Brightfield microscopy, 40× oil immersion. Bone marrow aspirate smear:
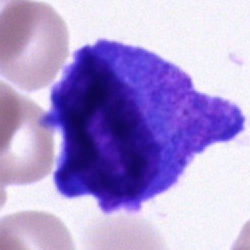

Q: Identify the cell.
A: Unidentifiable cell.